Cropped around one cell · bone marrow smear:
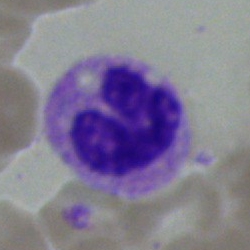Q: What cell is this?
A: A polymorphonuclear neutrophil.